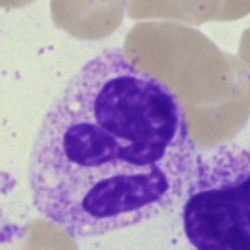
Cell: polymorphonuclear neutrophil.